Bone marrow smear · 40× objective, oil immersion · 250×250 px:
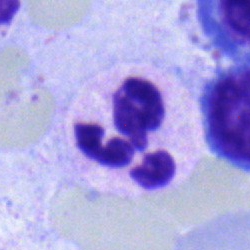
The cell shown is a neutrophil (segmented).